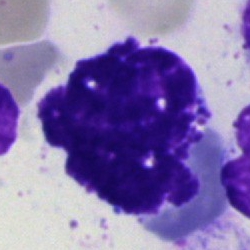 Morphology consistent with an artifact.